May-Grünwald-Giemsa/Pappenheim stain. Bone marrow smear. 250 by 250 pixels
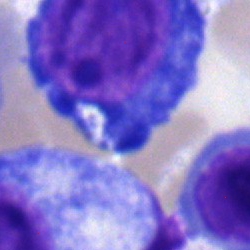
A pronormoblast.